Bone marrow smear — 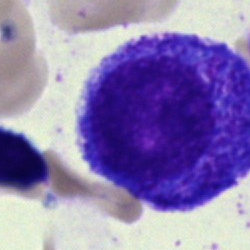A progranulocyte.